Peripheral blood smear · 400×400 px · Romanowsky-type stain.
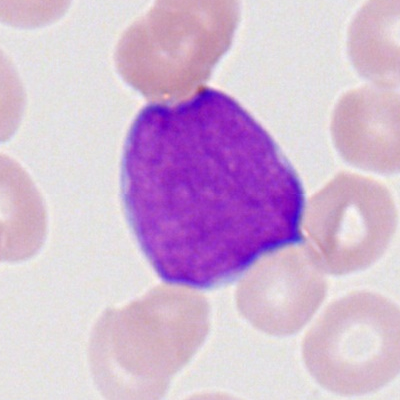
Morphology consistent with a myeloblast.